250×250 px. Single-cell crop. Bone marrow aspirate smear:
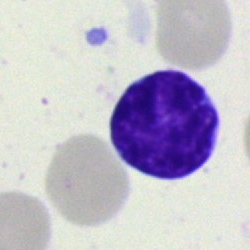 Q: What type of cell is this?
A: A lymphocyte.